May-Grünwald-Giemsa stain · field centered on one cell · bone marrow smear — 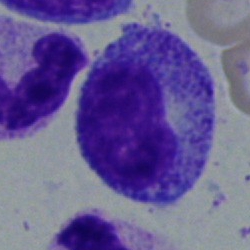
Cell type: myelocyte.